40× oil immersion · bone marrow aspirate smear.
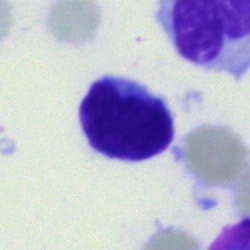

Q: What type of cell is this?
A: A lymphocyte.